Bone marrow aspirate smear
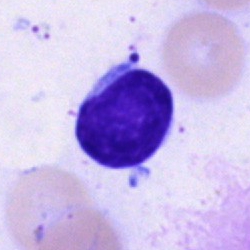Q: Which cell type is shown here?
A: Lymphocyte.